40× objective, oil immersion · bone marrow smear · May-Grünwald-Giemsa/Pappenheim stain.
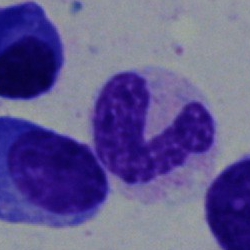Cell = neutrophil (band).